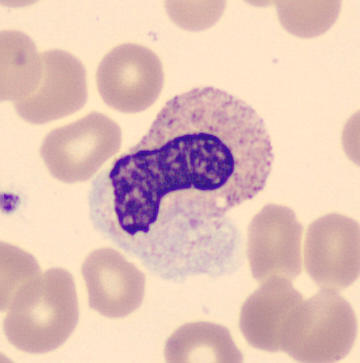 Band-form neutrophil.
Image: Peripheral blood film. Single-cell crop.